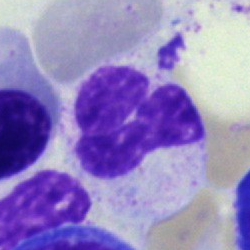The cell shown is a polymorphonuclear neutrophil.